Bone marrow smear:
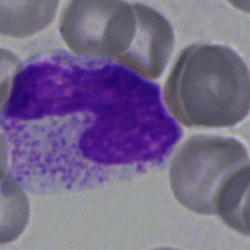{"cell_type": "band-form neutrophil", "lineage": "myeloid"}